Peripheral blood film · Romanowsky-stained:
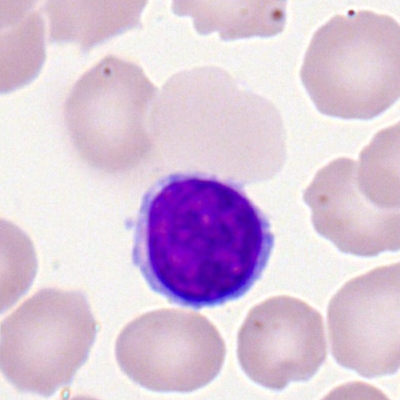Specimen: peripheral blood smear.
Cell: lymphocyte.